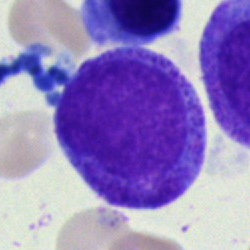Q: Identify the cell.
A: It is a progranulocyte.